Bone marrow aspirate smear.
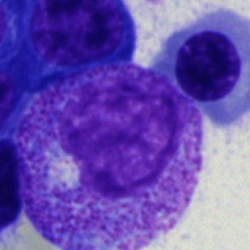

Specimen: bone marrow aspirate smear.
Classification: myelocyte.